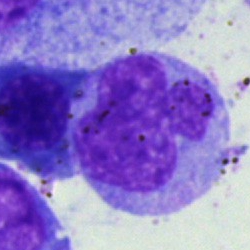
Specimen: bone marrow aspirate smear.
Cell: lymphocyte.
Lineage: lymphoid.